100× oil immersion, 14.14 px/µm. Peripheral blood smear: 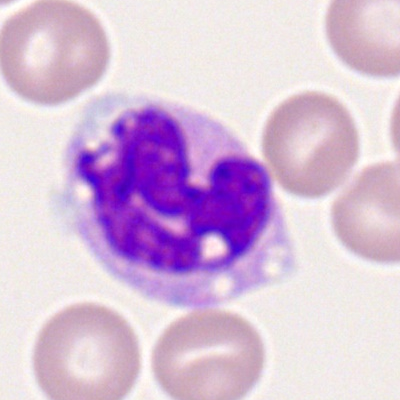 Cell type — monocyte.